Bone marrow smear
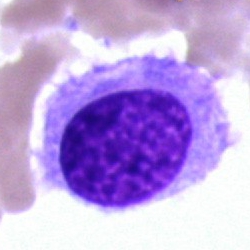
A hairy cell.